May-Grünwald-Giemsa/Pappenheim stain. 40× oil immersion. Bone marrow aspirate smear: 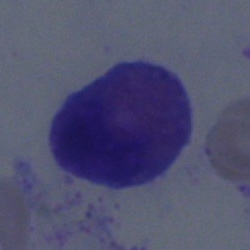Specimen: bone marrow aspirate smear.
Morphological class: eosinophilic granulocyte.